250 by 250 pixels; May-Grünwald-Giemsa/Pappenheim stain; bone marrow smear:
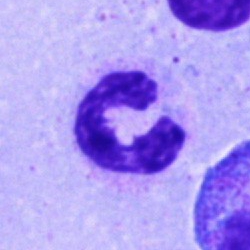

Cell — segmented neutrophil.